Peripheral blood smear · M8 digital microscope (Precipoint), 100× oil immersion · 400×400 px — 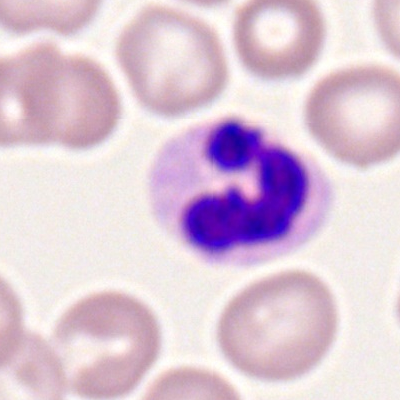 Cell type: segmented neutrophil.